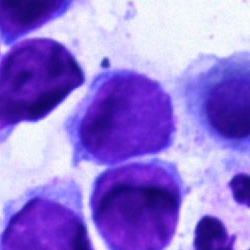
Q: What is shown here?
A: This is a lymphocyte.